Bone marrow smear; brightfield, 40× oil-immersion objective — 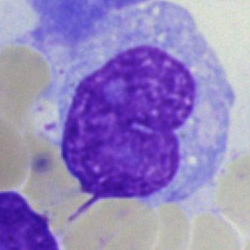
{"cell_type": "monocyte"}